Bone marrow smear:
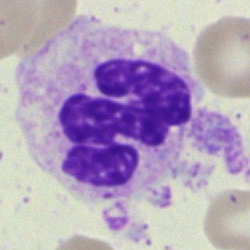

The classification is polymorphonuclear neutrophil.